Cell of interest centered in the field. Bone marrow aspirate smear
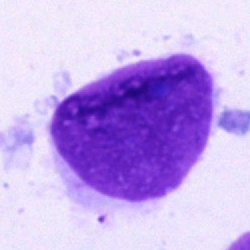Specimen: bone marrow aspirate smear.
Classification: artefact.